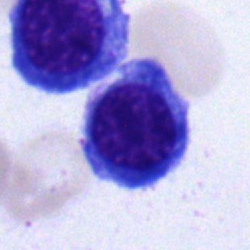

Bone marrow aspirate smear, cell at the center — nucleated red blood cell.